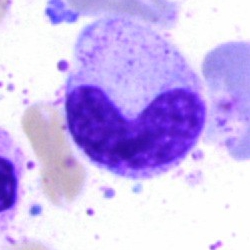
Cell = stab cell.